Field centered on one cell. Bone marrow aspirate smear:
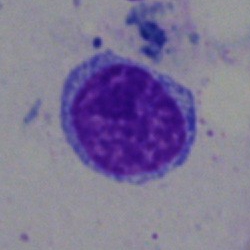

Impression → lymphocyte.